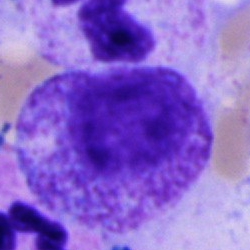
Q: What cell is this?
A: It is a promyelocyte.